Bone marrow smear:
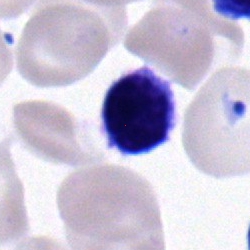 Impression → lymphocyte.